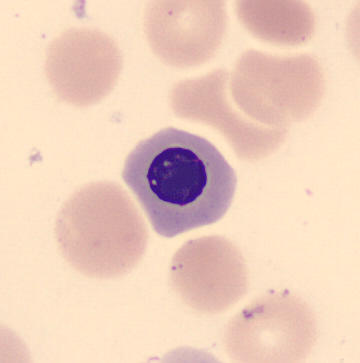Image: 360×363 px; field centered on one cell; peripheral blood film.
Impression → normoblast.